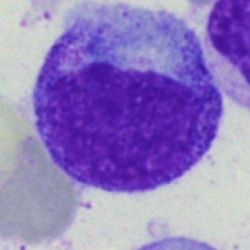 Q: What is the morphological classification of this cell?
A: Promyelocyte.